Peripheral blood film.
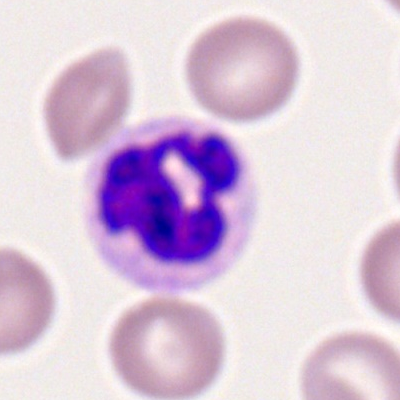 Q: Which cell type is shown here?
A: This is a segmented neutrophil.